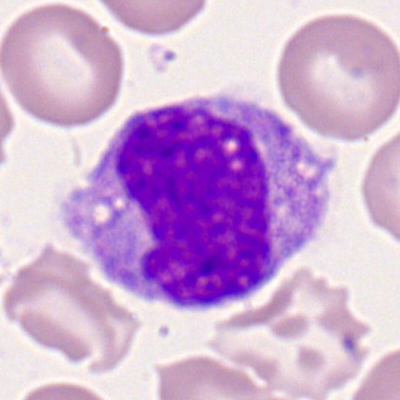

The cell type is monocyte.